Field centered on one cell. Bone marrow aspirate smear. Brightfield, 40× oil-immersion objective — 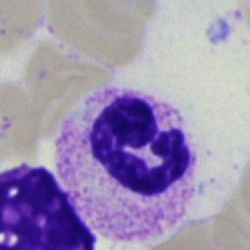

Classification — neutrophil (segmented).